Cell of interest centered in the field; bone marrow smear.
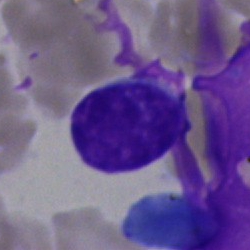
{"cell_type": "lymphocyte"}